Bone marrow smear
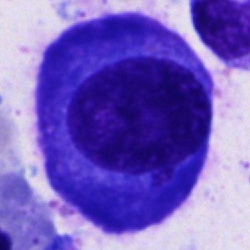

Q: What type of cell is this?
A: Plasma cell.